Bone marrow aspirate smear
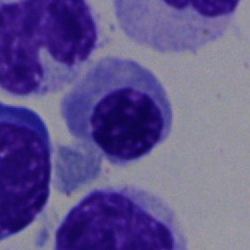 Q: What type of cell is this?
A: A nucleated red cell.